May-Grünwald-Giemsa/Pappenheim stain. Bone marrow aspirate smear: 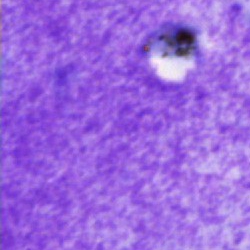The classification is artifact.